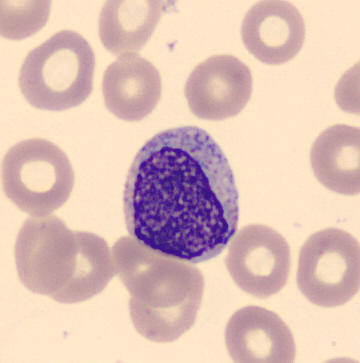Field centered on one cell. 360×363 px. Peripheral blood film.

Showing a myelocyte.